250×250; cropped around one cell; bone marrow smear
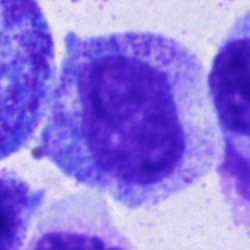
Impression → promyelocyte.